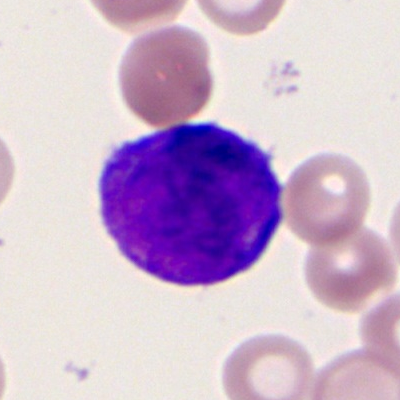
Specimen: peripheral blood smear.
Classification: myeloblast.
Lineage: myeloid.